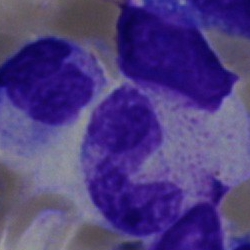Morphology → band neutrophil.